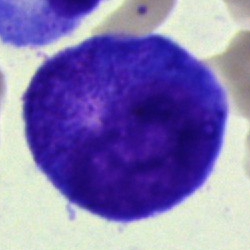
Q: What type of cell is this?
A: This is a promyelocyte.